Bone marrow smear · May-Grünwald-Giemsa stain · 40× oil immersion: 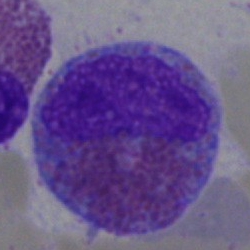 {"cell_type": "eosinophil", "lineage": "myeloid"}